Bone marrow smear
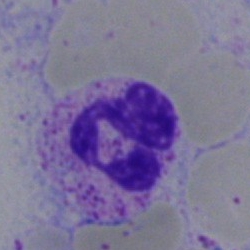This is a segmented neutrophil.